Bone marrow smear.
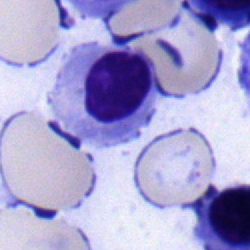 Morphology consistent with a nucleated red cell.